May-Grünwald-Giemsa/Pappenheim stain; bone marrow smear: 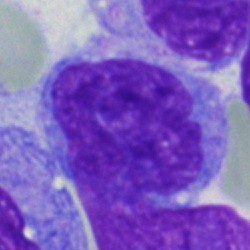Monocyte.